Bone marrow aspirate smear · 40× oil immersion · cell of interest centered in the field.
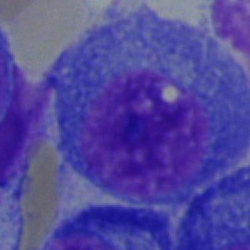
This is a plasma cell.